Bone marrow aspirate smear: 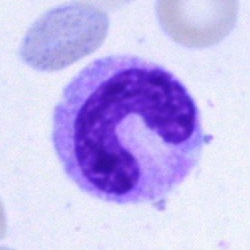 Cell type — stab cell.